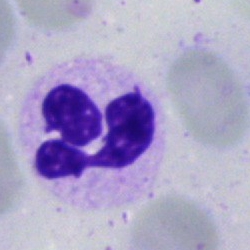

{"cell_type": "polymorphonuclear neutrophil", "lineage": "myeloid"}